Bone marrow smear · 40× objective, oil immersion: 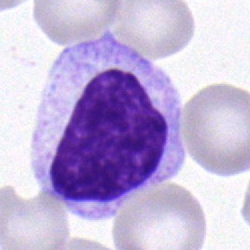
Cell — myelocyte.